Bone marrow smear: 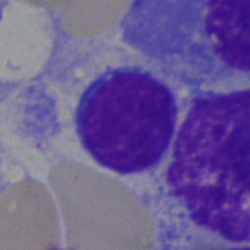 A lymphocyte.